40× objective, oil immersion. Bone marrow aspirate smear. May-Grünwald-Giemsa stain — 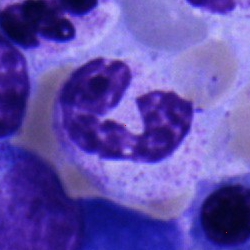The cell type is polymorphonuclear neutrophil.